Bone marrow smear — 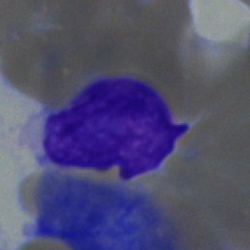 Q: What cell is this?
A: A lymphocyte.